Bone marrow smear: 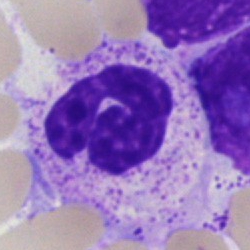
Specimen: bone marrow smear.
Morphological class: stab cell.